Bone marrow aspirate smear
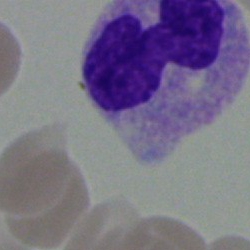 Q: What is shown here?
A: This is a polymorphonuclear neutrophil.